Bone marrow smear.
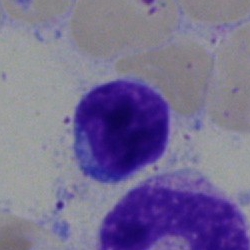 Lymphocyte.